Image size 250×250. Bone marrow smear.
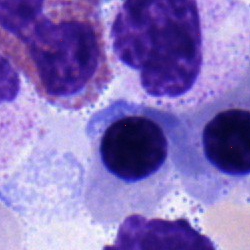The classification is nucleated red cell.